40× objective, oil immersion. Bone marrow aspirate smear: 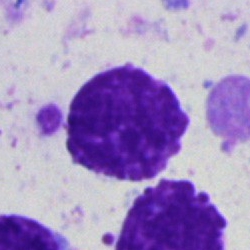Morphology consistent with an artefact.